Bone marrow smear. 40× objective, oil immersion. Single-cell crop.
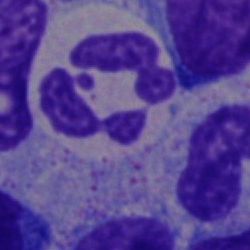
Cell at the center identified as a neutrophil (segmented).